Cell of interest centered in the field. Bone marrow aspirate smear
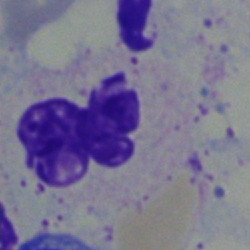
Specimen: bone marrow smear.
Classification: neutrophil (segmented).
Lineage: myeloid.